Bone marrow smear
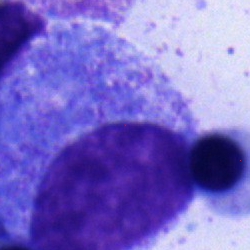
Morphology consistent with a progranulocyte.